Bone marrow aspirate smear:
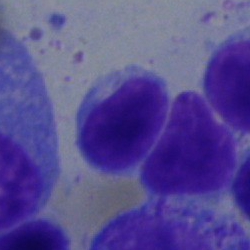
Q: What is shown here?
A: Lymphocyte.